Bone marrow smear: 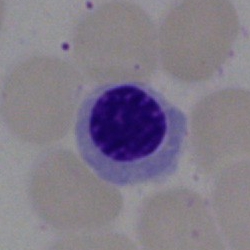Nucleated red blood cell.